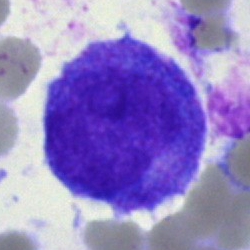

Q: What cell is this?
A: This is a promyelocyte.